Bone marrow smear
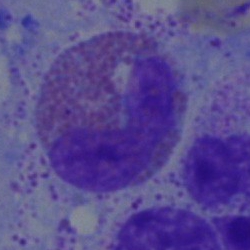 Showing an eosinophil.